Bone marrow aspirate smear.
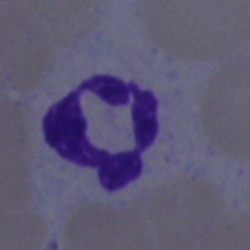Specimen: bone marrow aspirate smear.
Cell: neutrophil (segmented).